Bone marrow aspirate smear — 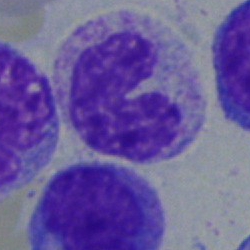

Cell — band neutrophil.